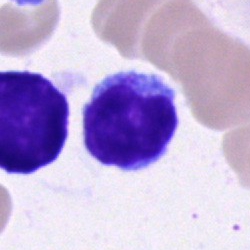
Q: What is shown here?
A: This is a lymphocyte.